Bone marrow aspirate smear:
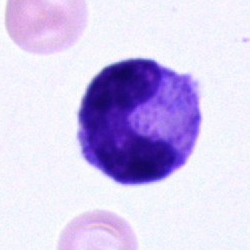 Morphology consistent with a neutrophil (band).